Romanowsky-stained; peripheral blood smear:
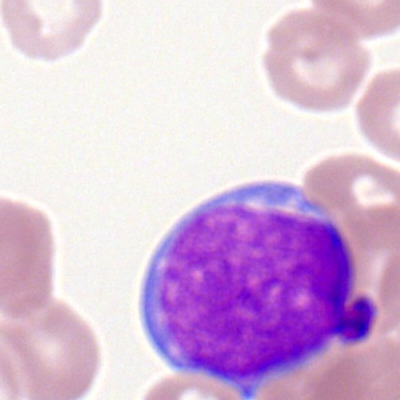Q: Identify the cell.
A: Myeloblast.